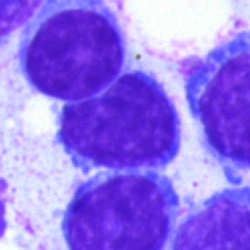 Cell: lymphocyte.